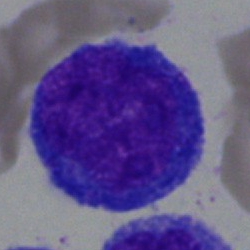
Single-cell crop from a bone marrow smear: blast.